Bone marrow smear: 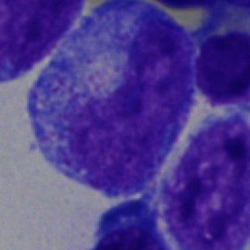
Impression → promyelocyte.